May-Grünwald-Giemsa/Pappenheim stain · bone marrow aspirate smear · cell of interest centered in the field — 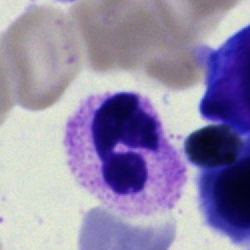
The cell shown is a polymorphonuclear neutrophil.